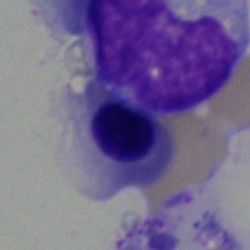 Nucleated red cell.